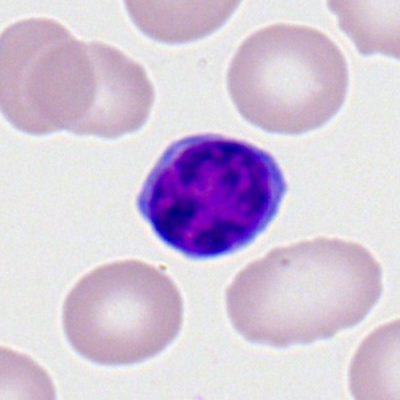Typical lymphocyte.